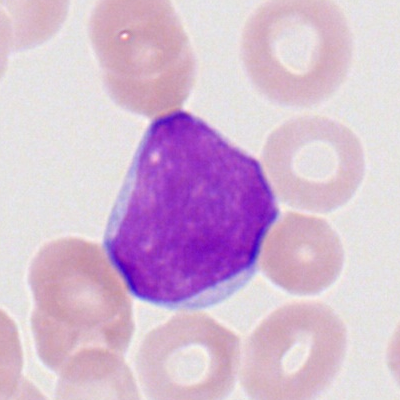 This is a myeloblast.